Cell of interest centered in the field · bone marrow smear.
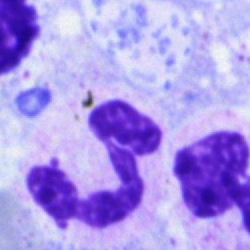
Morphology — neutrophil (segmented).